Bone marrow aspirate smear. Single-cell crop.
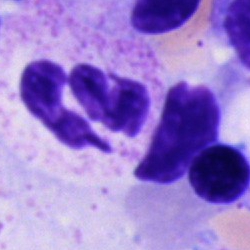 Morphological class — segmented neutrophil.